Bone marrow aspirate smear; May-Grünwald-Giemsa/Pappenheim stain: 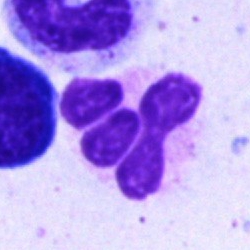 Cell: neutrophil (segmented).